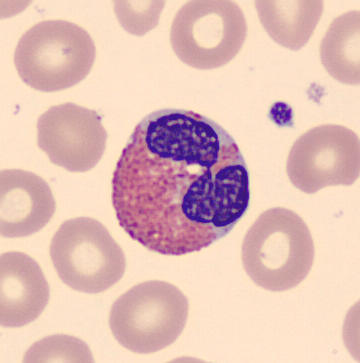

Peripheral blood film. Single-cell crop.
Morphology — eosinophilic granulocyte.